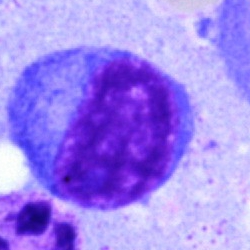Q: What cell is this?
A: This is a plasmacyte.